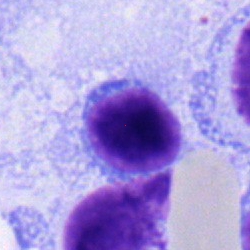The classification is lymphocyte.